Bone marrow smear
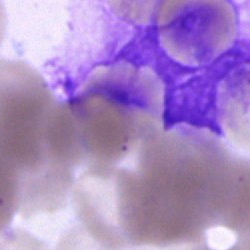 Cell at the center identified as an artefact.